Bone marrow smear: 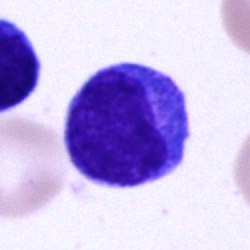This is a lymphocyte.